40× objective, oil immersion · bone marrow smear
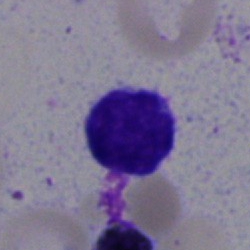
Q: Which cell type is shown here?
A: This is a lymphocyte.